400 by 400 pixels · peripheral blood film:
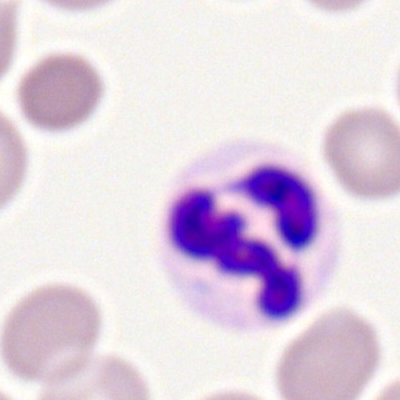Cell type: neutrophil (segmented).